Bone marrow aspirate smear
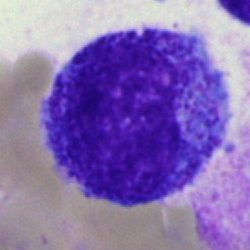 Q: What type of cell is this?
A: It is a progranulocyte.